Bone marrow smear. 40× objective, oil immersion:
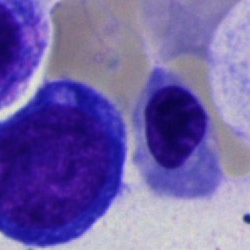The cell is nucleated red cell.